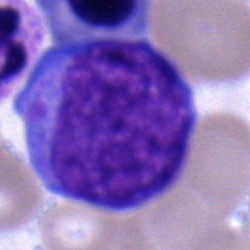Cell type = blast.